Bone marrow aspirate smear
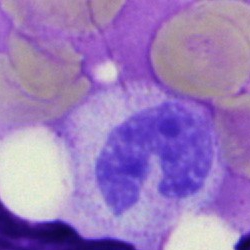Specimen: bone marrow aspirate smear.
Classification: neutrophil (segmented).
Lineage: myeloid.